Bone marrow smear. 250×250 px: 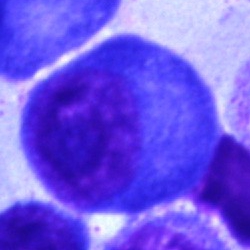 Morphology → plasmacyte.